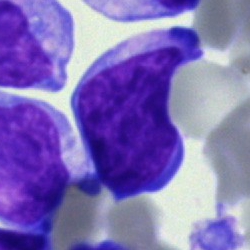

Classification = blast cell.